Bone marrow aspirate smear — 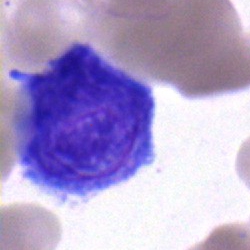

Q: What is shown here?
A: This is a blast.